Bone marrow aspirate smear: 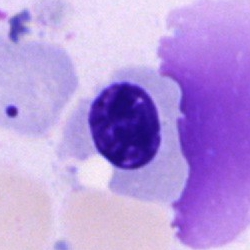
Normoblast.